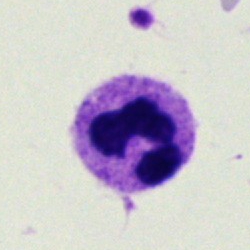
Bone marrow aspirate smear, cell at the center — neutrophil (segmented).